Bone marrow smear.
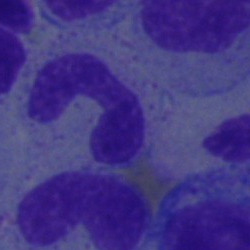 Q: What cell is this?
A: This is a stab cell.